Bone marrow aspirate smear — 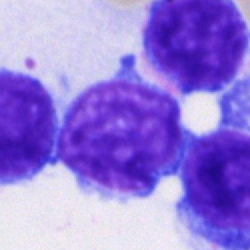 Specimen: bone marrow aspirate smear.
Classification: lymphocyte.